Bone marrow smear: 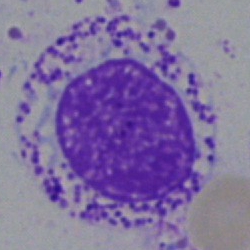

Q: What cell is this?
A: This is a basophil.